Bone marrow aspirate smear.
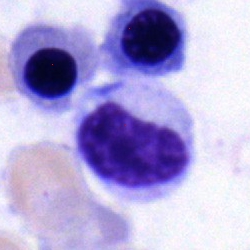
Morphology → myelocyte.